Bone marrow smear — 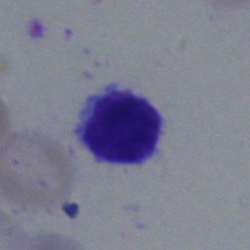

Impression — lymphocyte.